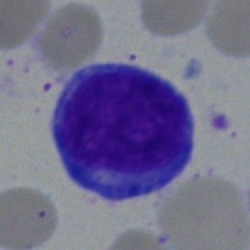

Morphology → blast cell.